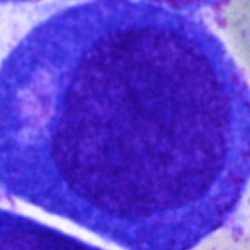 Single-cell crop from a bone marrow smear: progranulocyte.